Bone marrow smear; MGG-stained
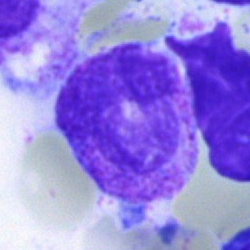 A myelocyte.